Bone marrow smear: 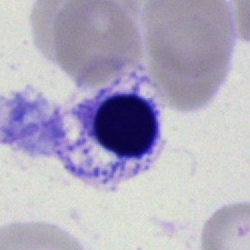{"cell_type": "nucleated red blood cell"}